Bone marrow smear · Pappenheim-stained:
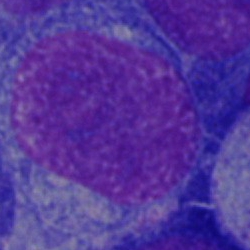

Cell: blast.